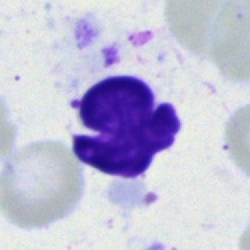Morphology — artefact.